Bone marrow aspirate smear — 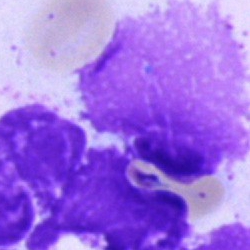 Artefact.